Brightfield, 100× oil-immersion objective. Peripheral blood film:
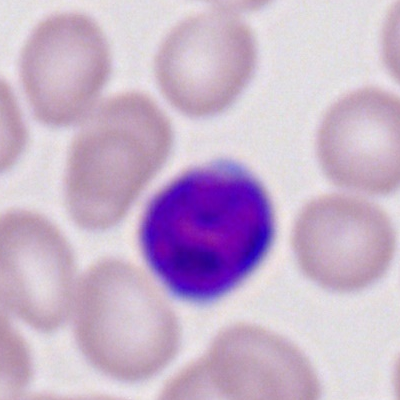 A lymphocyte.